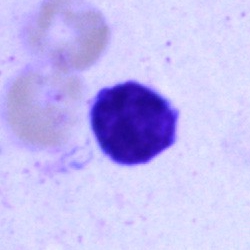 Morphology consistent with a lymphocyte.